Bone marrow aspirate smear · single-cell crop: 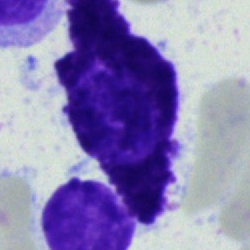
Specimen: bone marrow aspirate smear.
Morphological class: artefact.